Peripheral blood film.
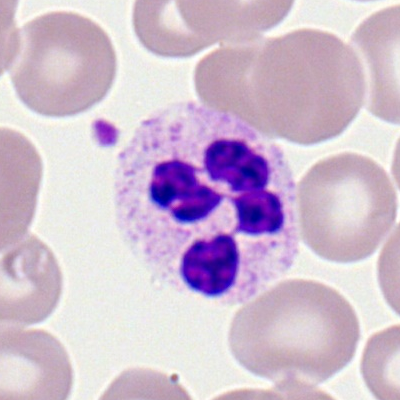The cell shown is a polymorphonuclear neutrophil.